Bone marrow aspirate smear
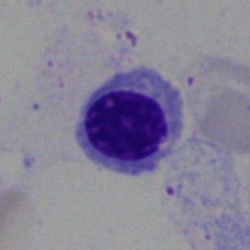

Specimen: bone marrow smear.
Cell type: nucleated red cell.